Bone marrow aspirate smear:
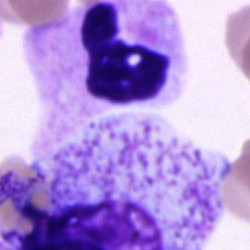Cell: unidentifiable cell.